Bone marrow smear
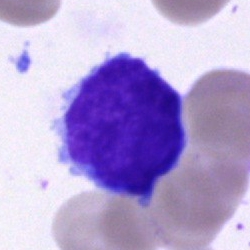
Q: What is shown here?
A: This is a lymphocyte.